Bone marrow aspirate smear.
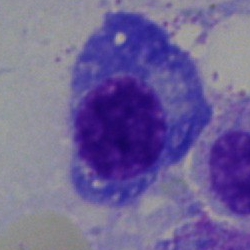

Cell at the center identified as a plasmacyte.